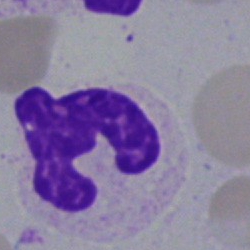Bone marrow aspirate smear, cell at the center — segmented neutrophil.